Bone marrow aspirate smear · single-cell crop:
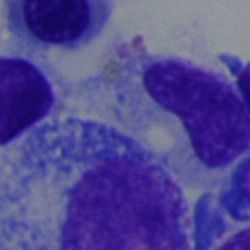

Showing a promyelocyte.